Pappenheim-stained; bone marrow smear — 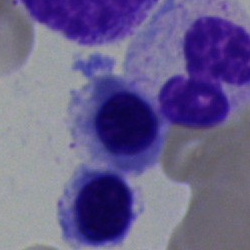Showing a normoblast.